Bone marrow aspirate smear:
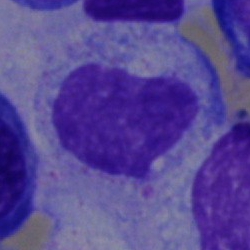Monocyte.